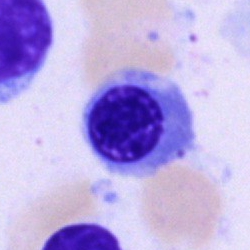

Morphology → nucleated red cell.